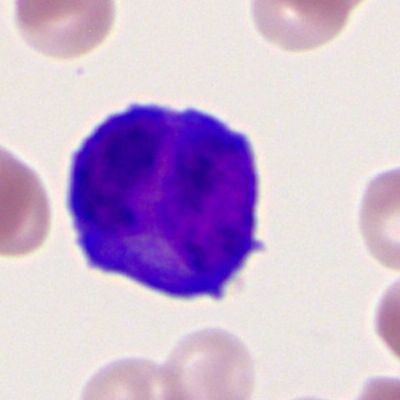 Showing a myeloblast.